Cropped around one cell · brightfield microscopy, 40× oil immersion · bone marrow aspirate smear
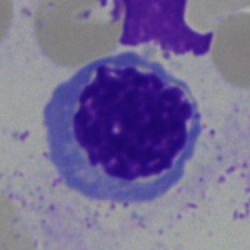
Morphological class: erythroblast.